Bone marrow aspirate smear.
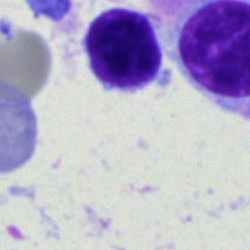 Specimen: bone marrow aspirate smear.
Classification: lymphocyte.